Bone marrow aspirate smear; brightfield microscopy, 40× oil immersion — 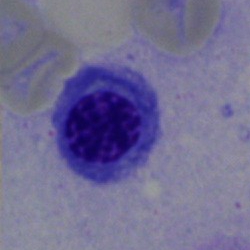
A nucleated red blood cell.